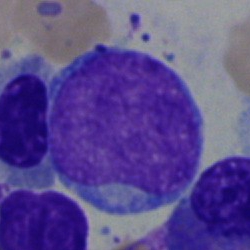 Morphology → blast.